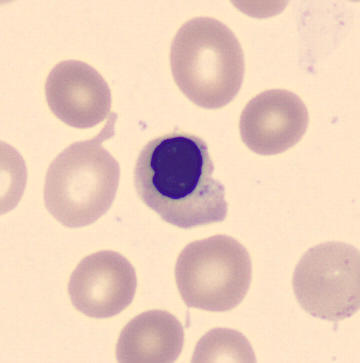 Peripheral blood smear. Cell type — nucleated red cell.